Bone marrow smear.
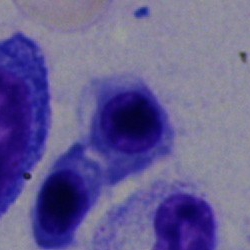

Q: Which cell type is shown here?
A: A nucleated red cell.